Bone marrow aspirate smear
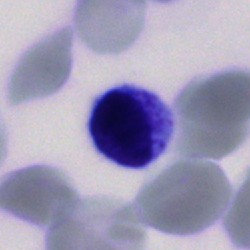
Q: Identify the cell.
A: This is a lymphocyte.